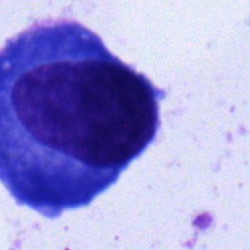 The morphological class is plasma cell.